Bone marrow aspirate smear
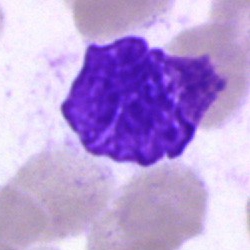 {"cell_type": "artifact"}